Brightfield microscopy, 40× oil immersion; 250×250 px; bone marrow aspirate smear
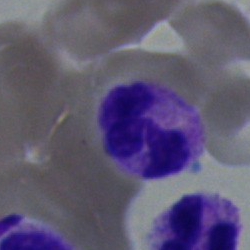
Neutrophil (segmented).